Bone marrow aspirate smear. Brightfield microscopy, 40× oil immersion
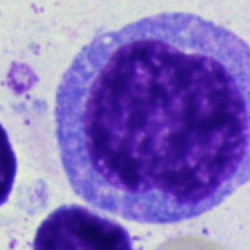 A monocyte.